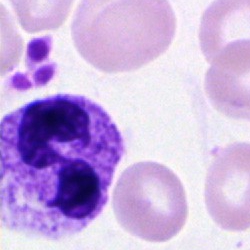

A segmented neutrophil on a bone marrow smear.